40× objective, oil immersion · bone marrow aspirate smear.
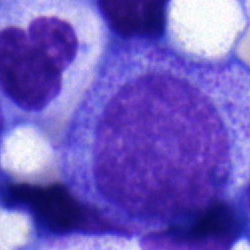 The cell type is promyelocyte.